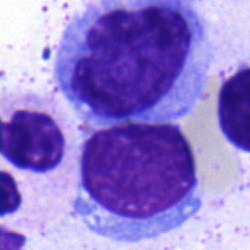
Neutrophil (segmented).